Image size 250×250. Bone marrow aspirate smear:
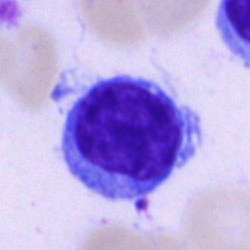
Cell at the center identified as a lymphocyte.